Bone marrow aspirate smear.
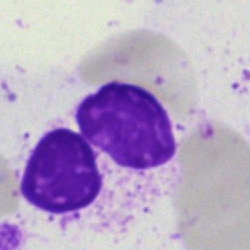
Specimen: bone marrow smear.
Cell: artefact.